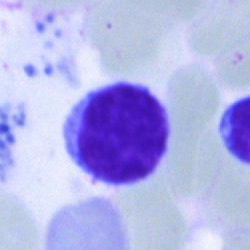
Bone marrow aspirate smear, cell at the center — lymphocyte.